Bone marrow smear:
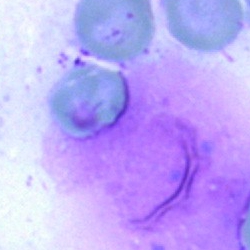Cell at the center identified as an artifact.